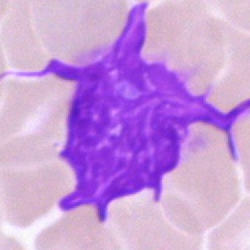
Impression → artifact.